Bone marrow smear.
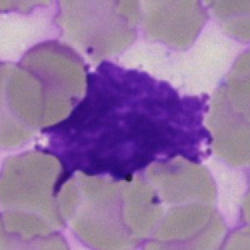
An artifact.